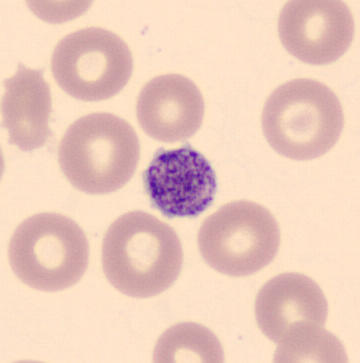
The classification is platelet.